Bone marrow aspirate smear · 250×250 px · 40× objective, oil immersion — 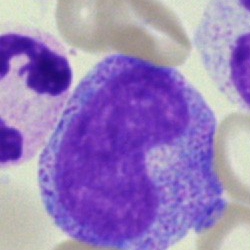

{"cell_type": "progranulocyte"}